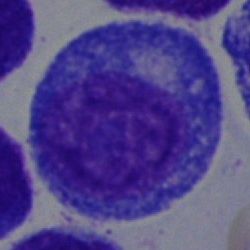 Impression → progranulocyte.